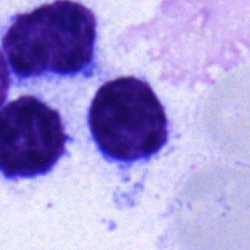

Single-cell crop from a bone marrow smear: lymphocyte.